Bone marrow smear; May-Grünwald-Giemsa stain
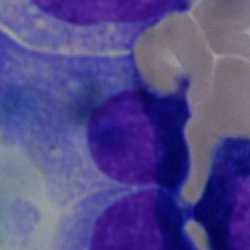
Plasma cell.